Bone marrow smear.
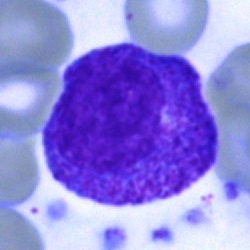

Q: Which cell type is shown here?
A: Progranulocyte.